Bone marrow smear · cell of interest centered in the field · May-Grünwald-Giemsa/Pappenheim stain: 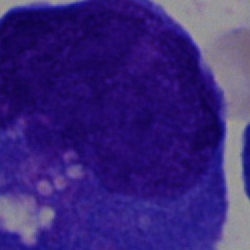 Morphology — blast cell.